May-Grünwald-Giemsa stain. Cell of interest centered in the field. Bone marrow smear.
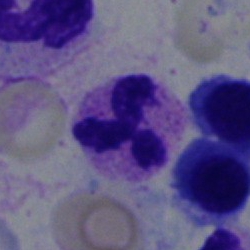

This is a polymorphonuclear neutrophil.